250 by 250 pixels; brightfield, 40× oil-immersion objective; bone marrow smear — 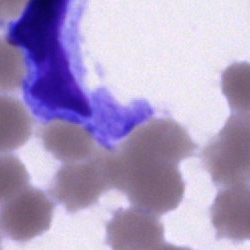An artefact.